Brightfield, 40× oil-immersion objective · cropped around one cell · bone marrow aspirate smear.
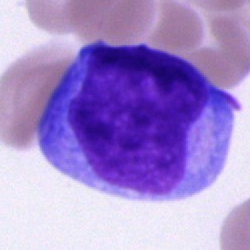
Cell = blast.